Pappenheim-stained · bone marrow smear
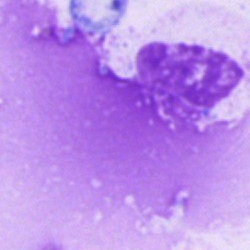Morphological class: artifact.